Cell of interest centered in the field · bone marrow smear.
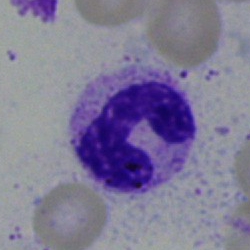

Classification — band-form neutrophil.